Bone marrow smear — 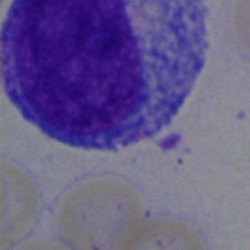
Q: What is shown here?
A: This is a promyelocyte.